Bone marrow aspirate smear
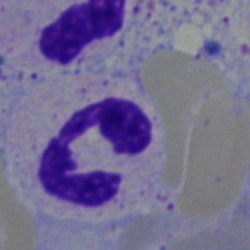
{"cell_type": "segmented neutrophil", "lineage": "myeloid"}